Bone marrow smear · brightfield, 40× oil-immersion objective.
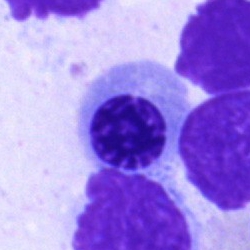 Cell = nucleated red blood cell.